Bone marrow aspirate smear: 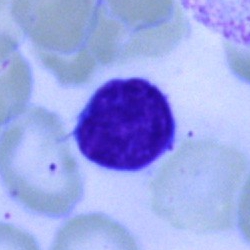

Impression — lymphocyte.